Bone marrow aspirate smear.
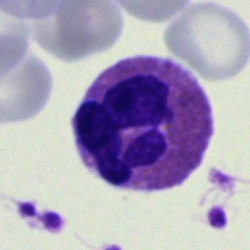The cell type is eosinophil.